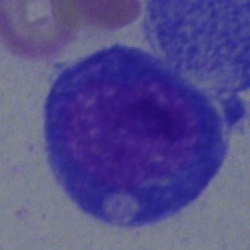Specimen: bone marrow aspirate smear.
Classification: blast cell.